May-Grünwald-Giemsa/Pappenheim stain. 40× oil immersion. Bone marrow aspirate smear:
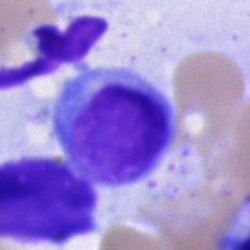
Morphology → lymphocyte.